May-Grünwald-Giemsa stain · 40× oil immersion · bone marrow aspirate smear — 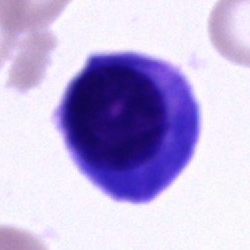

Cell: plasmacyte.